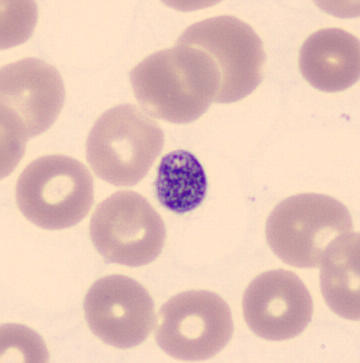Peripheral blood film; May Grünwald-Giemsa stain; 360×363 px.
Q: What is this?
A: Platelet (thrombocyte).